250×250 · bone marrow smear
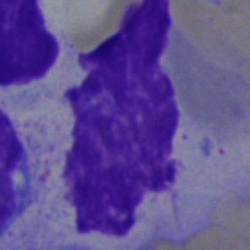 Q: What is shown here?
A: It is an artifact.